Field centered on one cell; bone marrow smear; 40× objective, oil immersion — 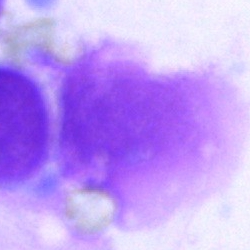
The cell shown is an artifact.